May-Grünwald-Giemsa/Pappenheim stain · bone marrow smear · 250×250 px — 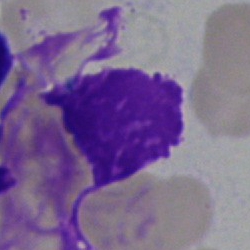

Artefact.